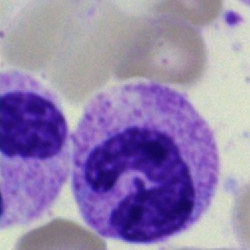 Morphology → neutrophil (segmented).